Bone marrow aspirate smear · 250×250 px:
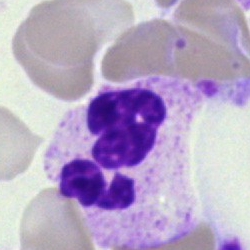

Impression — polymorphonuclear neutrophil.